Bone marrow smear: 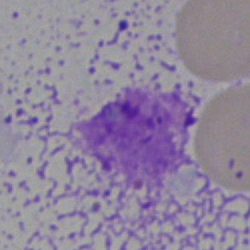Cell at the center identified as an artefact.